Bone marrow aspirate smear. Pappenheim-stained — 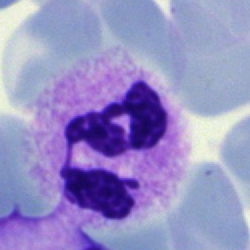
The classification is polymorphonuclear neutrophil.